250 by 250 pixels · bone marrow aspirate smear.
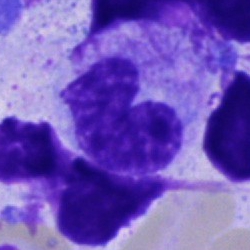 Cell type = metamyelocyte.